Bone marrow smear: 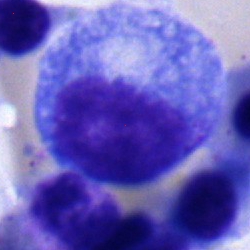

Cell at the center identified as a promyelocyte.